Bone marrow aspirate smear.
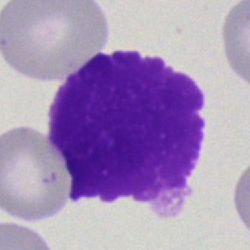

Specimen: bone marrow smear.
Cell type: artefact.